Bone marrow smear
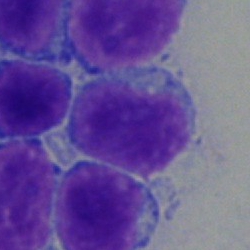

Q: What is shown here?
A: This is a lymphocyte.